Bone marrow smear — 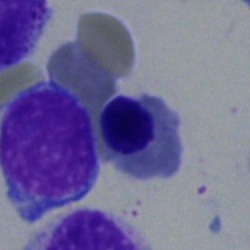 Morphology consistent with a nucleated red cell.